Bone marrow smear. MGG-stained:
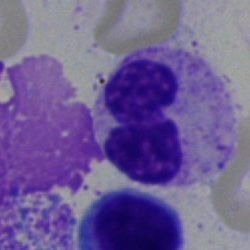 Morphological class = polymorphonuclear neutrophil.